Bone marrow smear: 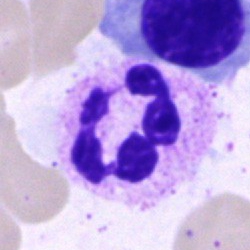Morphological class — polymorphonuclear neutrophil.